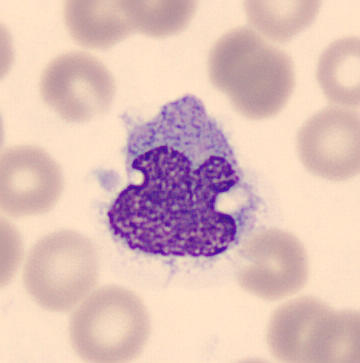Classification — monocyte.